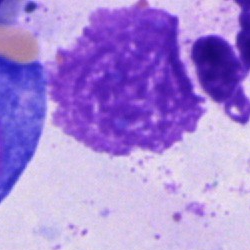Cell type — artifact.